Bone marrow smear:
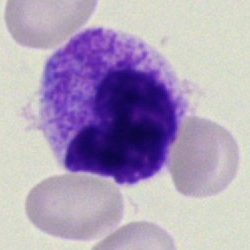A neutrophil (segmented).